Bone marrow smear
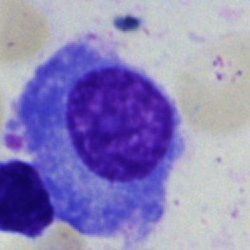

Plasma cell.